Bone marrow aspirate smear.
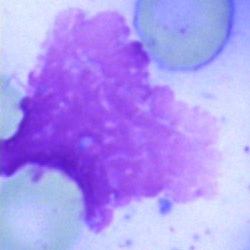 This is an artifact.